Brightfield, 40× oil-immersion objective. Bone marrow aspirate smear: 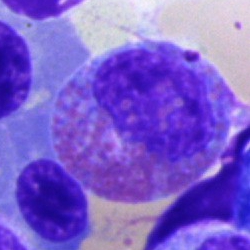Eosinophilic granulocyte.